Bone marrow aspirate smear
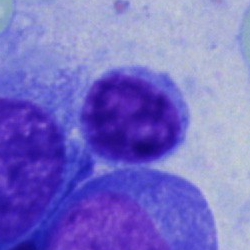

Specimen: bone marrow aspirate smear.
Cell: lymphocyte.